Bone marrow smear · 250×250 · Pappenheim-stained:
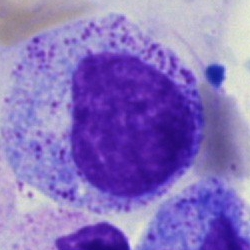 The cell type is myelocyte.